Bone marrow smear; single-cell crop:
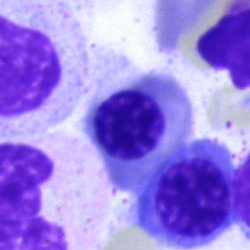Morphology consistent with an erythroblast.